Bone marrow aspirate smear: 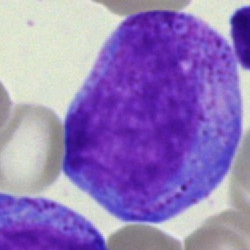

Q: Identify the cell.
A: This is a progranulocyte.